Bone marrow aspirate smear.
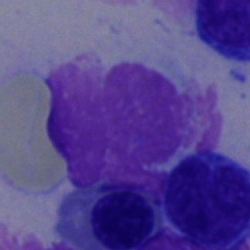

{"cell_type": "artifact"}